250 by 250 pixels. Single-cell crop. Bone marrow smear:
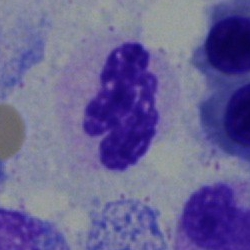 A segmented neutrophil.